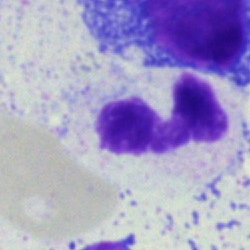 Morphology consistent with a polymorphonuclear neutrophil.